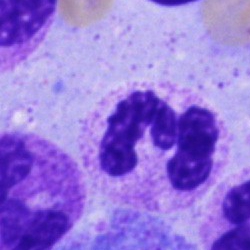

Specimen: bone marrow aspirate smear.
Cell: neutrophil (segmented).
Lineage: myeloid.